Cropped around one cell; Pappenheim-stained; bone marrow smear — 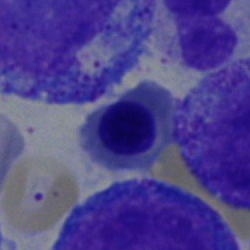Nucleated red blood cell.